Bone marrow aspirate smear
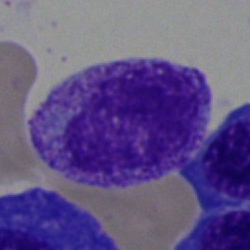 Showing a myelocyte.